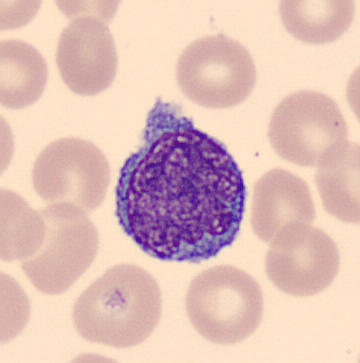
{"cell_type": "monocyte", "lineage": "myeloid"}
Acquisition: Peripheral blood film.